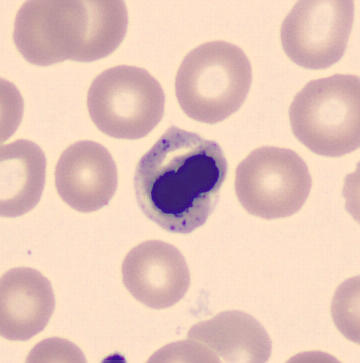 Q: What cell is this?
A: It is a normoblast. Acquisition: Peripheral blood film; 360×363.